Bone marrow smear: 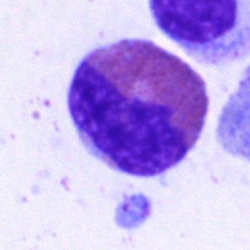This is an eosinophil.